250×250. Bone marrow smear
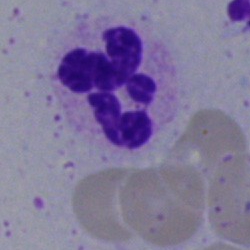 Q: What is shown here?
A: A neutrophil (segmented).